Bone marrow aspirate smear
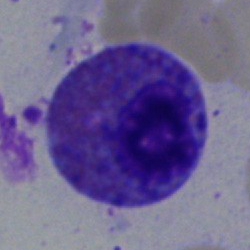 Cell at the center identified as an eosinophilic granulocyte.